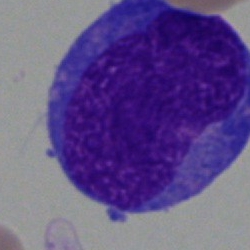 Q: What type of cell is this?
A: A blast cell.